Bone marrow smear
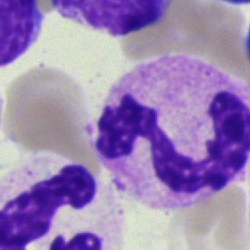

Specimen: bone marrow smear.
Cell: polymorphonuclear neutrophil.